Bone marrow aspirate smear — 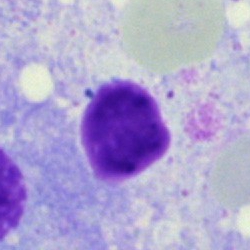 Classification: artefact.